Bone marrow smear · brightfield microscopy, 40× oil immersion:
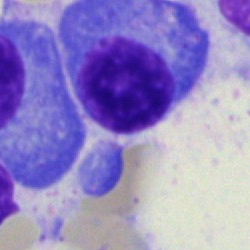

Morphological class: plasmacyte.